Cell of interest centered in the field; bone marrow smear: 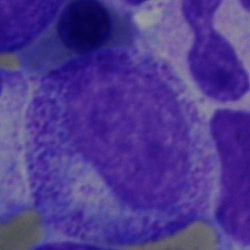This is a myelocyte.